Cropped around one cell. Bone marrow aspirate smear. May-Grünwald-Giemsa stain — 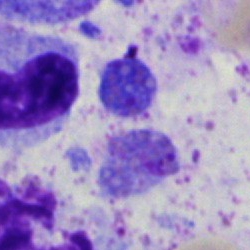 Cell: artifact.